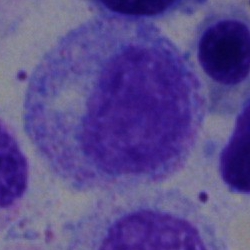

Cell type: myelocyte.